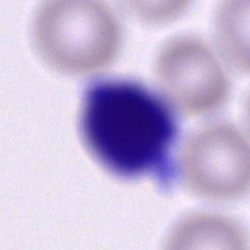Morphology — unidentifiable cell.